Bone marrow smear
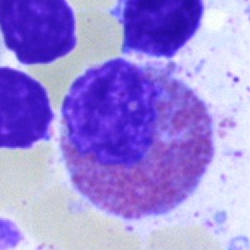 This is an eosinophil.